Cropped around one cell. Bone marrow smear.
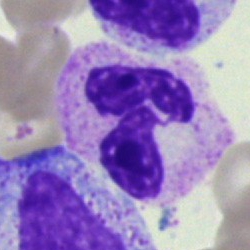Specimen: bone marrow aspirate smear.
Cell type: neutrophil (segmented).
Lineage: myeloid.